MGG-stained · bone marrow smear:
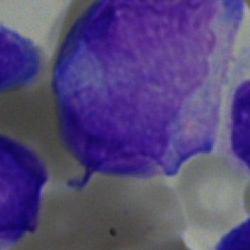

Morphology consistent with a blast cell.